Peripheral blood smear · Romanowsky stain:
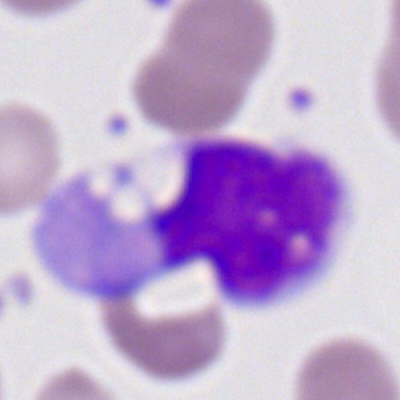 Showing a monocyte.